Bone marrow aspirate smear. Image size 250×250 — 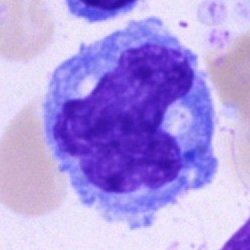

The cell is monocyte.